Bone marrow aspirate smear:
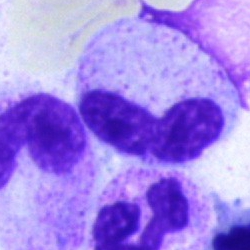Morphology consistent with a neutrophil (band).